250×250; field centered on one cell; bone marrow smear — 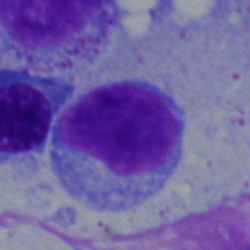 A lymphocyte.